Bone marrow smear: 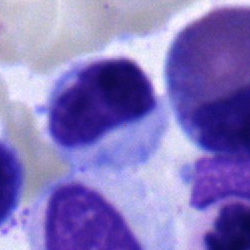Cell type: metamyelocyte.